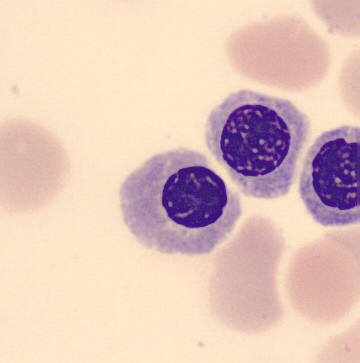

Normoblast.